Pappenheim-stained · cropped around one cell · bone marrow aspirate smear — 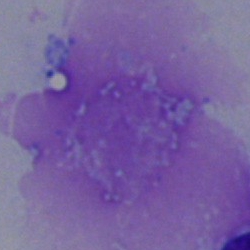Q: What is shown here?
A: This is an artefact.